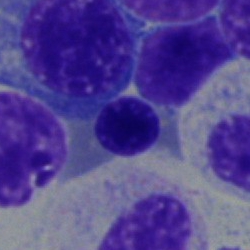Morphology — erythroblast.